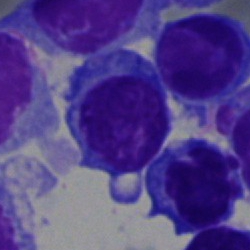
Specimen: bone marrow aspirate smear.
Cell type: lymphocyte.
Lineage: lymphoid.